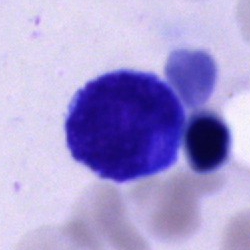Morphology — unidentifiable cell.